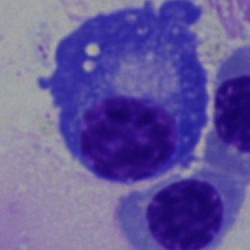Single-cell crop from a bone marrow smear: plasma cell.